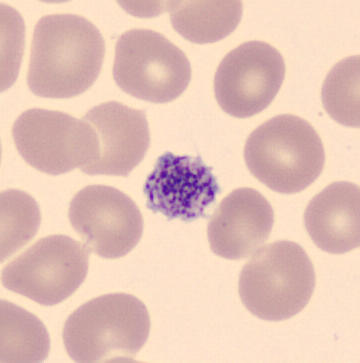 Preparation: Image size 360×363; peripheral blood smear; May-Grünwald-Giemsa-stained. Q: What is shown here?
A: A platelet (thrombocyte).